Bone marrow smear
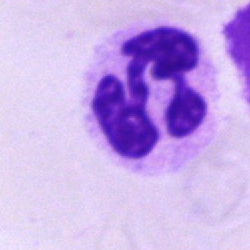The cell shown is a segmented neutrophil.